Peripheral blood smear
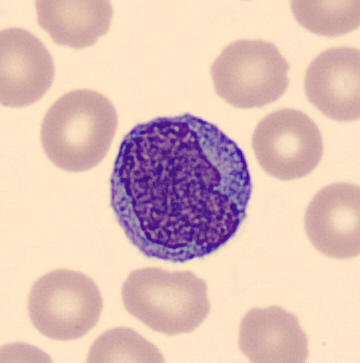The classification is monocyte.